Bone marrow smear: 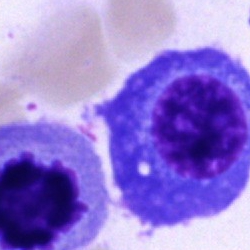Cell at the center identified as a plasmacyte.